Bone marrow aspirate smear: 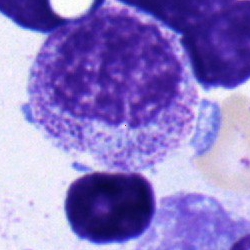Specimen: bone marrow aspirate smear.
Morphological class: myelocyte.
Lineage: myeloid.